May-Grünwald-Giemsa/Pappenheim stain. 40× oil immersion. Bone marrow aspirate smear.
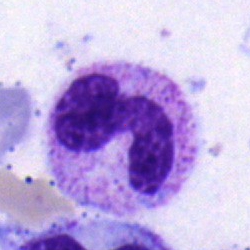Morphological class: neutrophil (band).